250 by 250 pixels. Bone marrow smear. Pappenheim-stained:
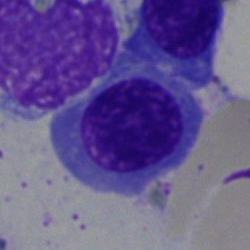Q: Which cell type is shown here?
A: Nucleated red blood cell.